Bone marrow smear
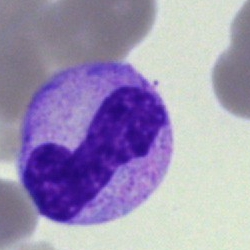

Showing a band neutrophil.